Image size 250×250 · bone marrow smear · cropped around one cell
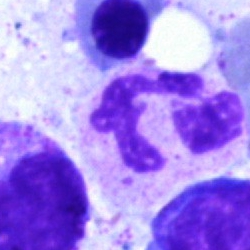Impression → polymorphonuclear neutrophil.